Bone marrow aspirate smear. Brightfield, 40× oil-immersion objective
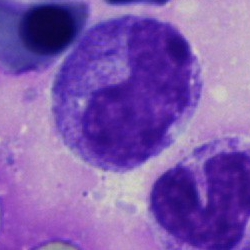

The cell shown is a metamyelocyte.